Bone marrow smear. Pappenheim-stained:
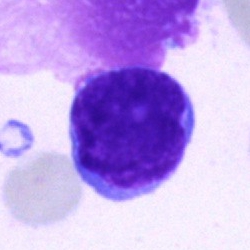 {"cell_type": "blast"}